May-Grünwald-Giemsa stain; image size 250×250; bone marrow aspirate smear — 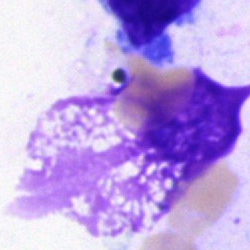
Classification — artefact.